Peripheral blood film
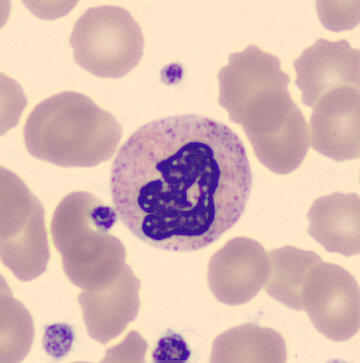
Classification: polymorphonuclear neutrophil.